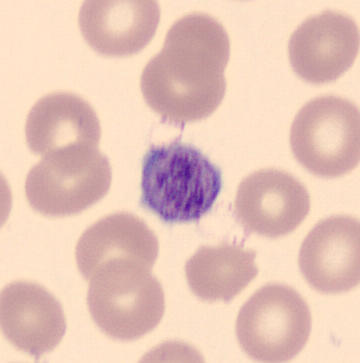Q: What is this?
A: Platelet (thrombocyte). Acquisition: Peripheral blood film.